Cropped around one cell. Bone marrow smear: 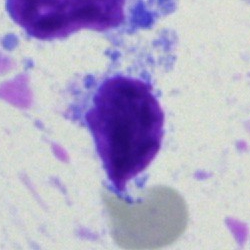Cell at the center identified as a lymphocyte.